Bone marrow smear · May-Grünwald-Giemsa stain
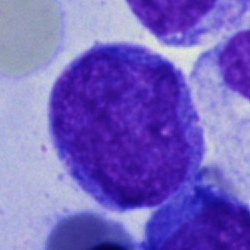
Cell = blast.